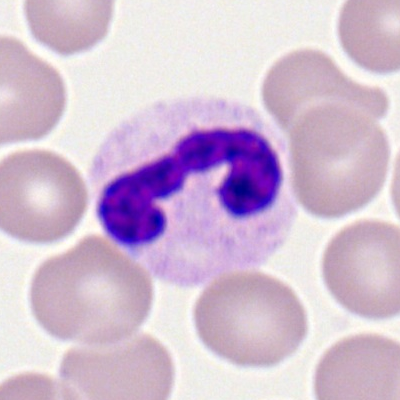
This is a stab cell.